Bone marrow smear:
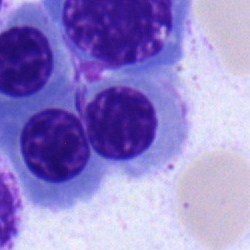Impression — erythroblast.